Bone marrow aspirate smear:
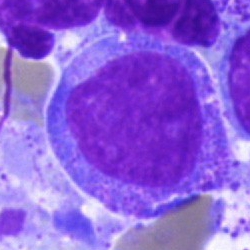

Q: Which cell type is shown here?
A: It is a blast.